Pappenheim-stained. Bone marrow smear
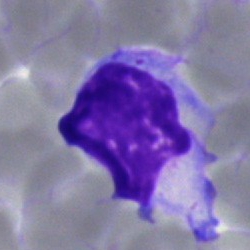

Impression → lymphocyte.